May-Grünwald-Giemsa stain; bone marrow aspirate smear; cropped around one cell — 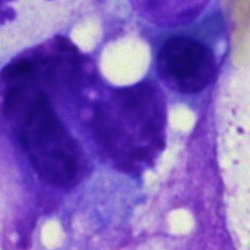Cell at the center identified as an artefact.